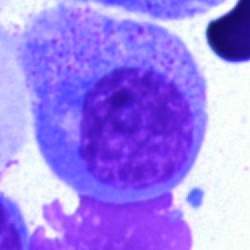
Morphological class = progranulocyte.